May-Grünwald-Giemsa stain · bone marrow aspirate smear: 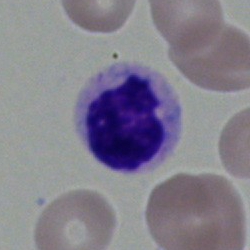
Showing a polymorphonuclear neutrophil.